Bone marrow smear.
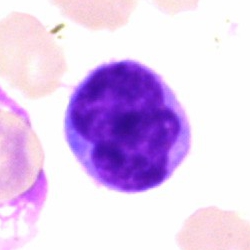

Q: What is the morphological classification of this cell?
A: Lymphocyte.